Peripheral blood film: 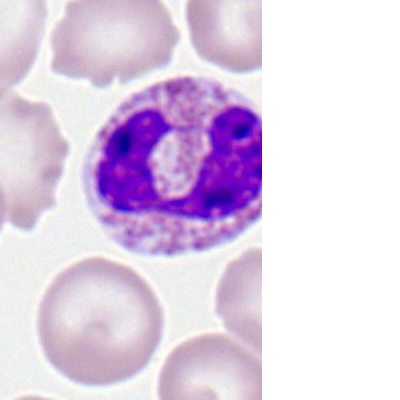The cell shown is an eosinophil.